250×250 px. Bone marrow smear
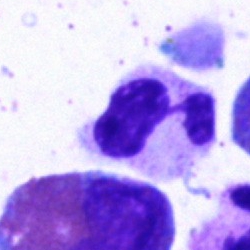 The morphological class is neutrophil (segmented).